Single-cell crop; bone marrow aspirate smear; brightfield, 40× oil-immersion objective — 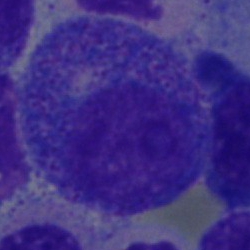A promyelocyte.